Cell of interest centered in the field. Bone marrow aspirate smear. Pappenheim-stained
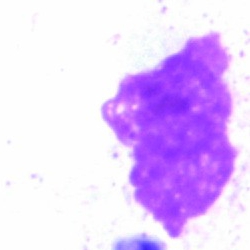

{"cell_type": "artefact"}